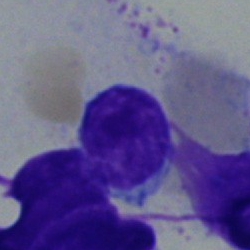 Cell at the center identified as a lymphocyte.